Bone marrow smear. Field centered on one cell:
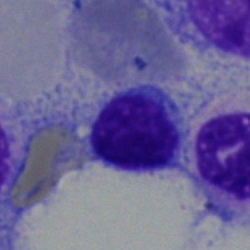

Q: What cell is this?
A: A lymphocyte.